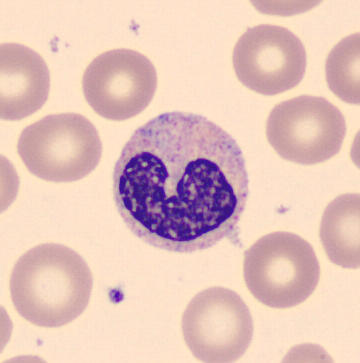

Showing a stab cell.